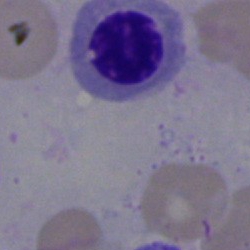 Morphology — nucleated red cell.